Field centered on one cell. Peripheral blood smear:
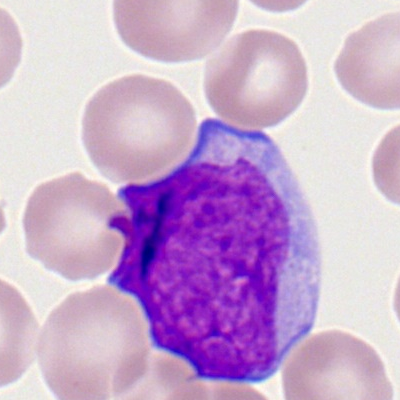Specimen: peripheral blood film.
Cell type: myeloid blast.
Lineage: myeloid.